Bone marrow smear.
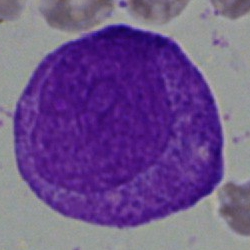This is a blast cell.